Bone marrow smear.
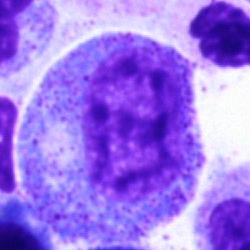Cell type = progranulocyte.